Bone marrow aspirate smear
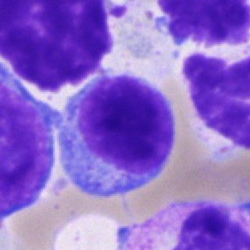

The classification is lymphocyte.